Peripheral blood smear
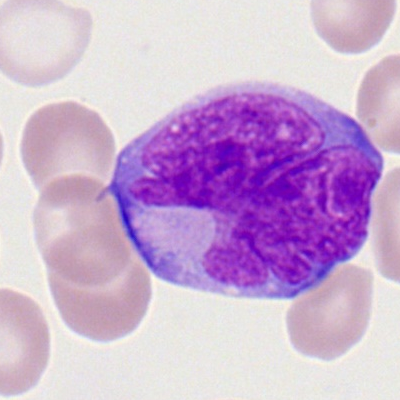 {"cell_type": "myeloid blast", "lineage": "myeloid"}